Peripheral blood smear:
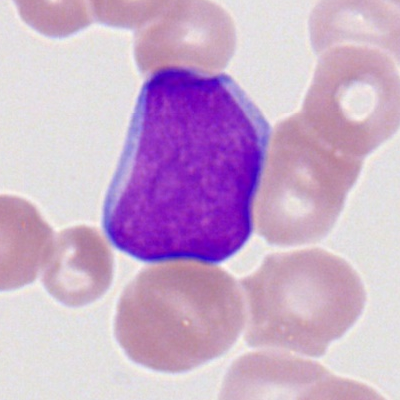 Impression — myeloblast.